Bone marrow smear · single-cell crop.
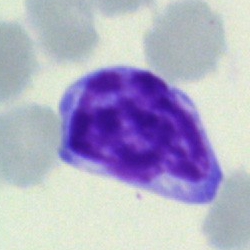
Lymphocyte.